Bone marrow aspirate smear:
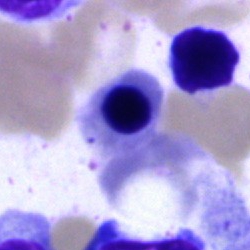

Cell type: erythroblast.